May-Grünwald-Giemsa stain · bone marrow smear · 250×250 px
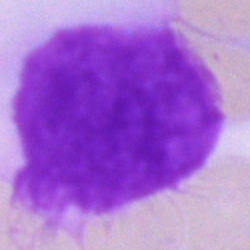 Morphology consistent with an artefact.